Bone marrow aspirate smear. 250×250: 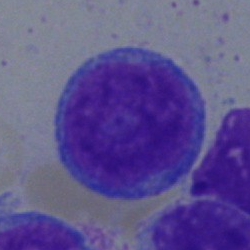
Q: Which cell type is shown here?
A: It is a blast.